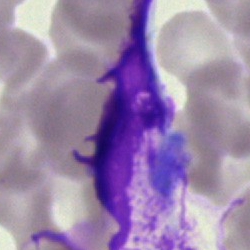 The cell is artifact.